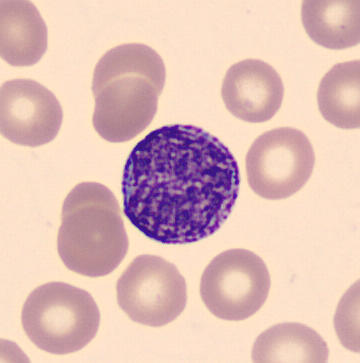 The morphological class is myelocyte. Image: 360×363 · CellaVision DM96 digital cell image · peripheral blood film.